Peripheral blood smear
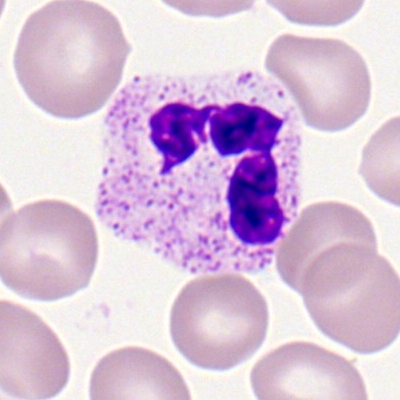
Q: What type of cell is this?
A: It is a segmented neutrophil.